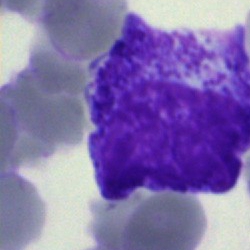Bone marrow aspirate smear, cell at the center — promyelocyte.